250 by 250 pixels. Bone marrow aspirate smear
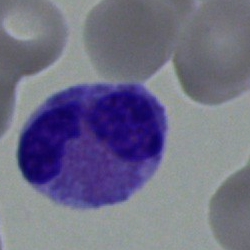

Cell type = eosinophilic granulocyte.